Bone marrow aspirate smear. Field centered on one cell
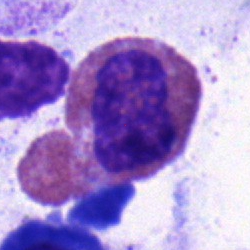

Specimen: bone marrow smear.
Cell: eosinophilic granulocyte.
Lineage: myeloid.